Bone marrow smear — 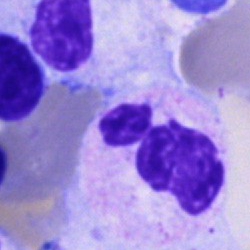

Morphology consistent with a neutrophil (segmented).